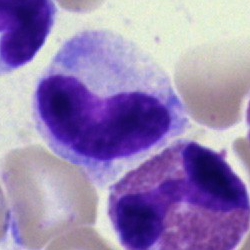

Single-cell crop from a bone marrow smear: band neutrophil.